Bone marrow aspirate smear; brightfield, 40× oil-immersion objective; cell of interest centered in the field
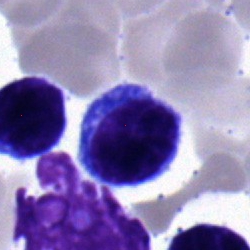
Q: What cell is this?
A: It is a lymphocyte.